May-Grünwald-Giemsa stain; bone marrow aspirate smear: 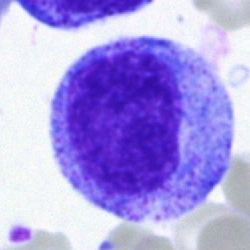
Showing a promyelocyte.